Bone marrow smear. Cropped around one cell: 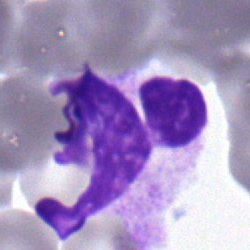

{"cell_type": "polymorphonuclear neutrophil"}